Bone marrow smear
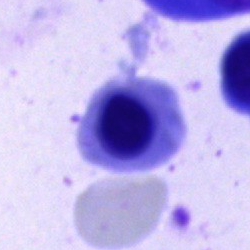Morphological class: normoblast.